Bone marrow aspirate smear: 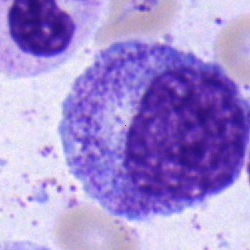Showing a progranulocyte.